400×400 px; peripheral blood film
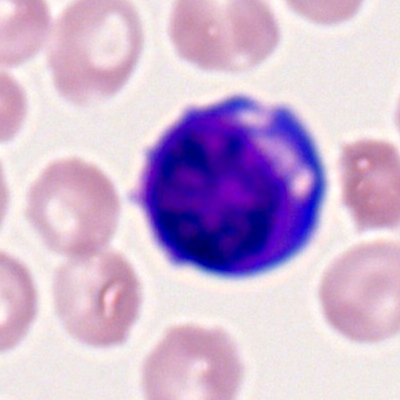 Cell at the center identified as a myeloid blast.